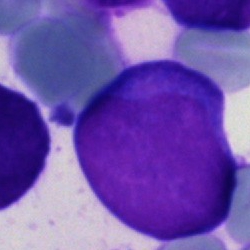Specimen: bone marrow smear.
Cell type: blast.